Bone marrow aspirate smear: 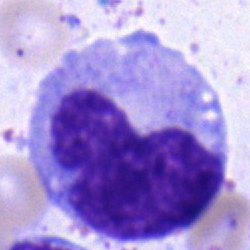
This is a monocyte.